Bone marrow smear — 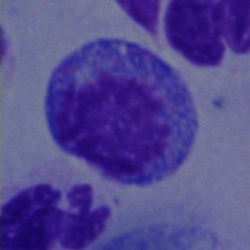
Q: Identify the cell.
A: Nucleated red blood cell.